Bone marrow smear:
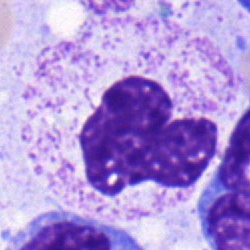

Q: What type of cell is this?
A: Band neutrophil.